Image size 250×250; bone marrow aspirate smear — 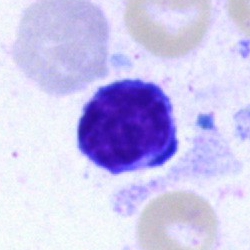

Q: Which cell type is shown here?
A: It is a lymphocyte.